Single-cell crop. Bone marrow aspirate smear.
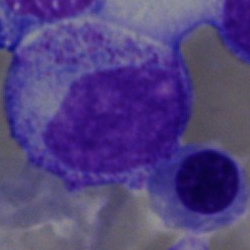 Classification = progranulocyte.